Single-cell crop. Bone marrow smear: 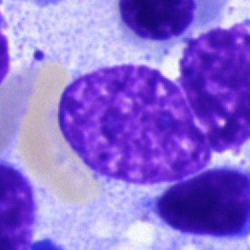Showing an artifact.